Peripheral blood smear · 100× oil immersion, 14.14 px/µm:
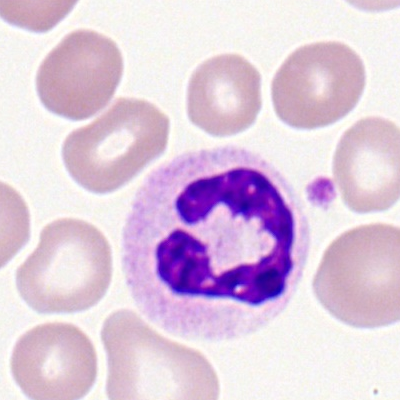Showing a polymorphonuclear neutrophil.